Bone marrow aspirate smear
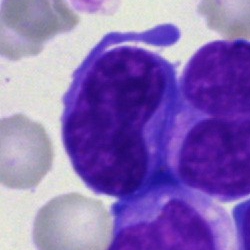Cell = blast.